Bone marrow smear:
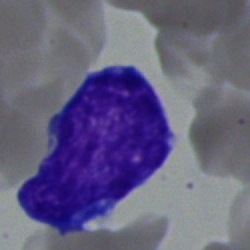

Showing a blast cell.